Bone marrow smear. Brightfield, 40× oil-immersion objective — 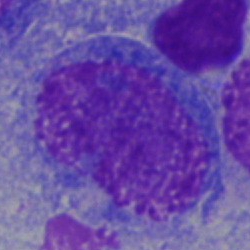Showing a blast cell.